Bone marrow aspirate smear · cell of interest centered in the field — 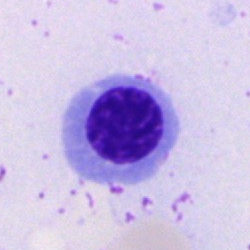 Specimen: bone marrow aspirate smear.
Cell: erythroblast.
Lineage: erythroid.